Bone marrow aspirate smear: 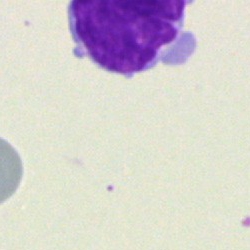

Cell type — unidentifiable cell.